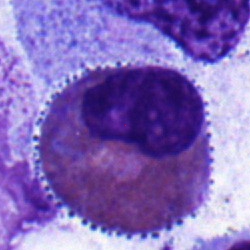

Morphological class — eosinophil.